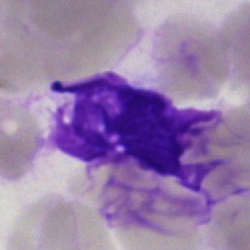
Impression → artefact.